Pappenheim-stained · bone marrow smear
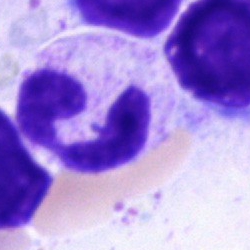 Q: Which cell type is shown here?
A: It is a polymorphonuclear neutrophil.